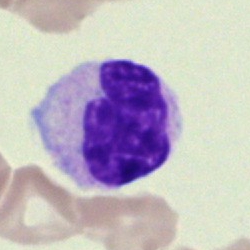This is an unidentifiable cell.